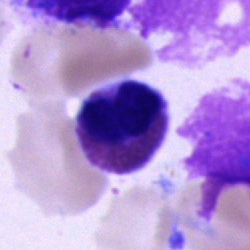{"cell_type": "eosinophilic granulocyte", "lineage": "myeloid"}